Bone marrow smear. Cell of interest centered in the field. 40× objective, oil immersion:
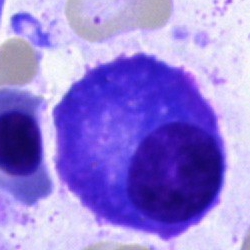

Q: What is the morphological classification of this cell?
A: A plasma cell.